Bone marrow smear; May-Grünwald-Giemsa stain.
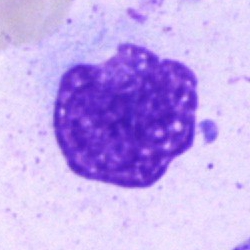Cell type = artifact.